Bone marrow aspirate smear — 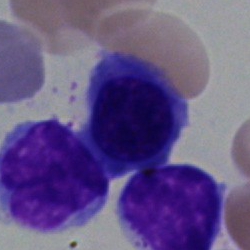Cell — normoblast.